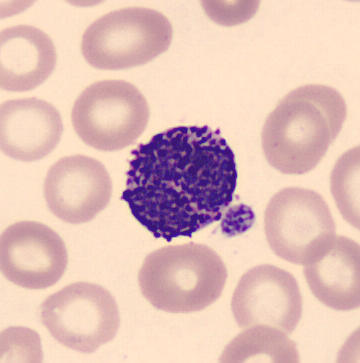
Acquisition: Single-cell crop · peripheral blood film.

Q: What is this?
A: Basophil.